250 by 250 pixels; bone marrow smear
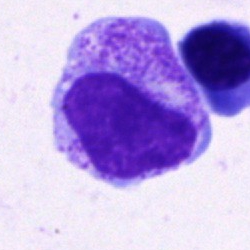

Q: Which cell type is shown here?
A: This is a promyelocyte.